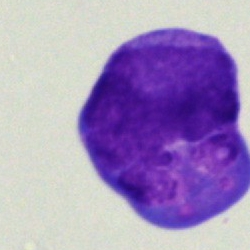
Cell = blast.